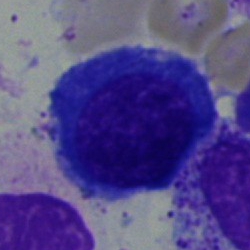Q: What cell is this?
A: It is an erythroblast.